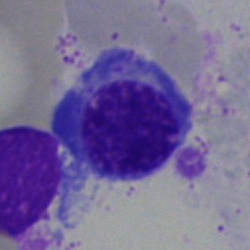

Bone marrow smear showing a nucleated red blood cell.